Bone marrow aspirate smear; single-cell crop:
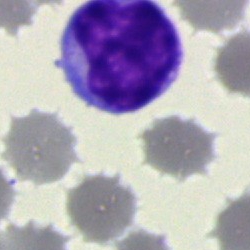
The cell shown is a lymphocyte.